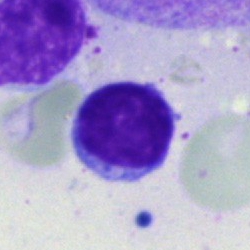 Q: Which cell type is shown here?
A: A lymphocyte.